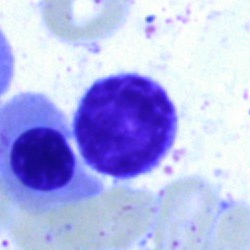

{"cell_type": "lymphocyte"}